Brightfield microscopy, 40× oil immersion; bone marrow smear; MGG-stained:
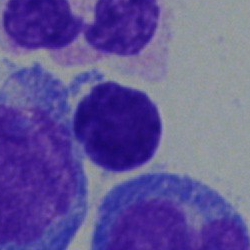
Q: What is shown here?
A: It is a lymphocyte.